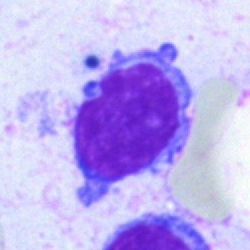
The cell shown is a lymphocyte.